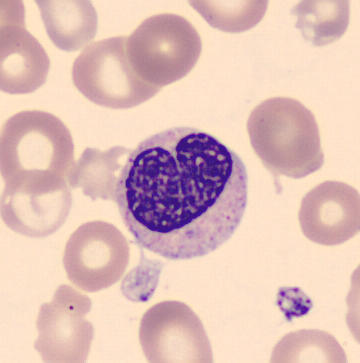
The cell type is metamyelocyte. Preparation: Peripheral blood film; single-cell crop; 360×363.